Peripheral blood smear:
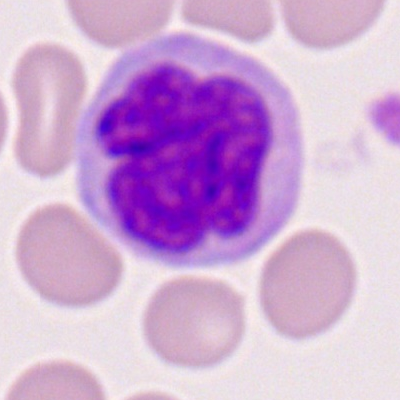

Classification: monocyte.